Bone marrow aspirate smear
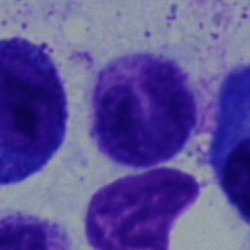 Q: What is shown here?
A: This is a band-form neutrophil.